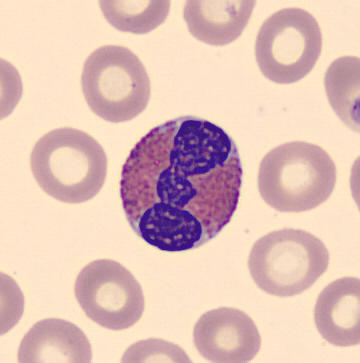

Impression → eosinophil.